Peripheral blood film — 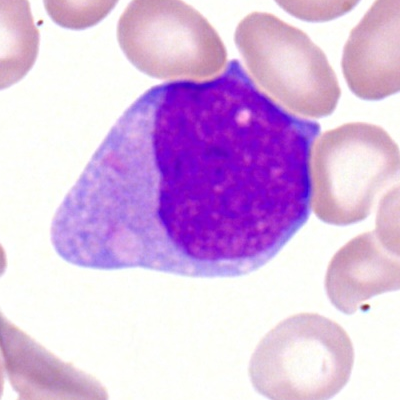Cell: myeloblast.